Bone marrow smear
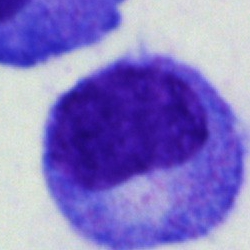This is a promyelocyte.